Bone marrow smear: 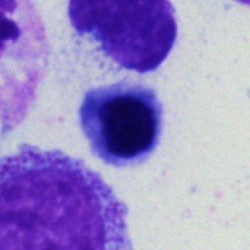
This is an erythroblast.